Bone marrow aspirate smear:
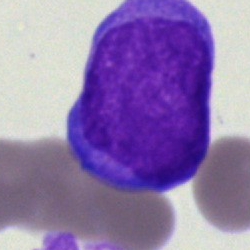 Morphology consistent with a blast.